250×250 px · bone marrow smear
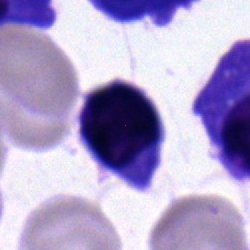

Cell = lymphocyte.